Peripheral blood smear: 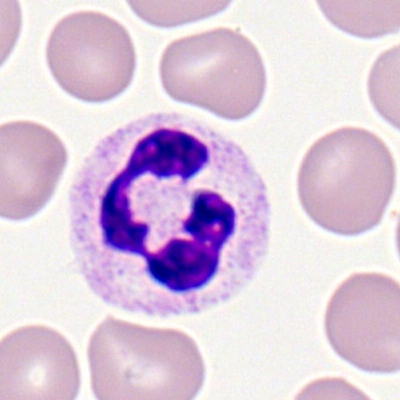

Cell at the center identified as a neutrophil (segmented).